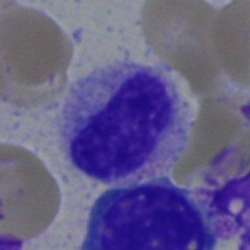Morphology consistent with a metamyelocyte.